Field centered on one cell. Bone marrow aspirate smear. Brightfield, 40× oil-immersion objective: 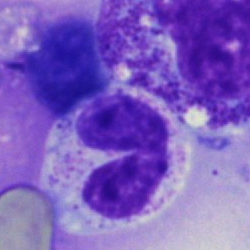
Cell at the center identified as a segmented neutrophil.